Peripheral blood film:
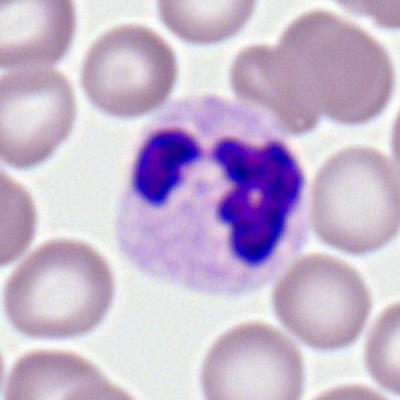 Q: What is shown here?
A: A neutrophil (segmented).